Bone marrow smear: 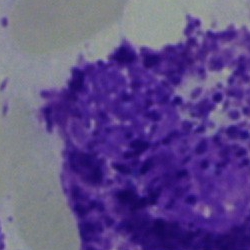Classification: cell not matching the other categories.